Bone marrow smear — 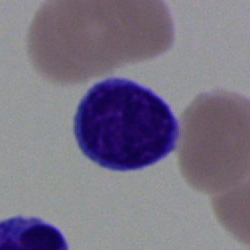
A lymphocyte.